Bone marrow smear; Pappenheim-stained; 40× oil immersion — 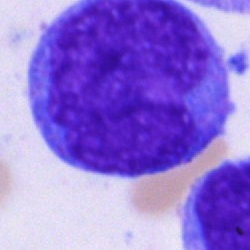

Cell — blast.